250×250 · cell of interest centered in the field · bone marrow smear: 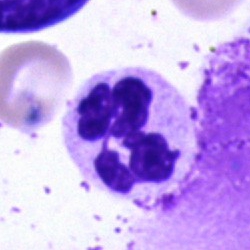
This is a polymorphonuclear neutrophil.